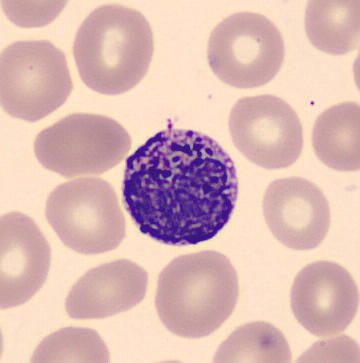 A basophil.
Peripheral blood smear.